Single-cell crop. Bone marrow smear
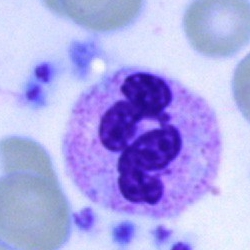Q: What cell is this?
A: A polymorphonuclear neutrophil.